Bone marrow aspirate smear:
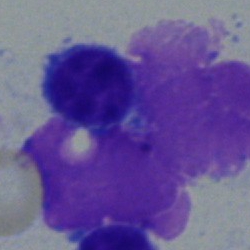The cell shown is a lymphocyte.